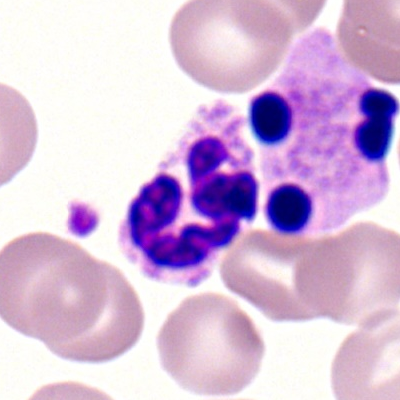
Classification: segmented neutrophil.